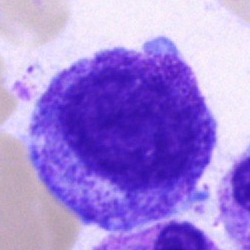 Single-cell crop from a bone marrow smear: progranulocyte.